Romanowsky-stained; peripheral blood smear — 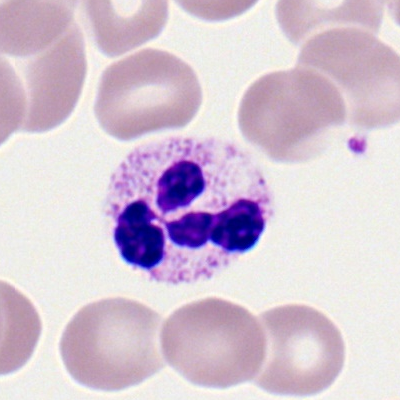
The classification is neutrophil (segmented).